May-Grünwald-Giemsa stain; bone marrow smear; 40× oil immersion
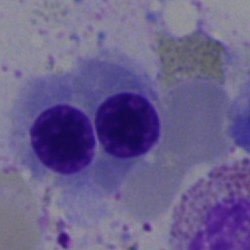

Cell: erythroblast.